100× oil immersion. Romanowsky-stained. Peripheral blood smear:
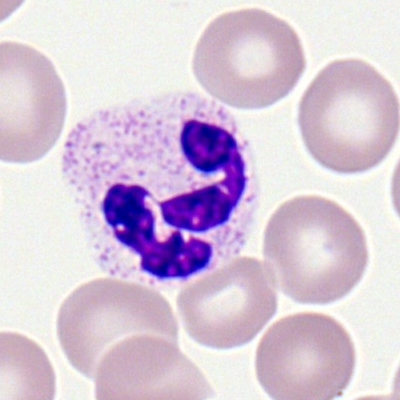

Impression → neutrophil (segmented).